Bone marrow smear: 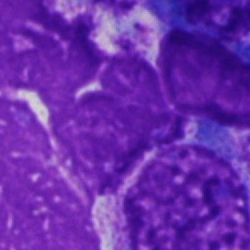
Morphology — artifact.